MGG-stained. Bone marrow aspirate smear. 40× oil immersion: 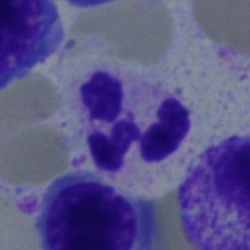 Specimen: bone marrow aspirate smear.
Cell: neutrophil (segmented).
Lineage: myeloid.